Brightfield microscopy, 40× oil immersion. May-Grünwald-Giemsa stain. Bone marrow aspirate smear:
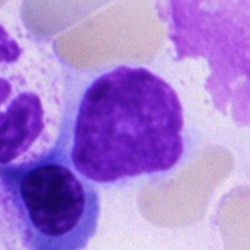

Q: What is shown here?
A: An artifact.